Image size 250×250; bone marrow smear; cropped around one cell:
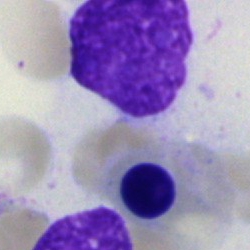
Classification: artifact.